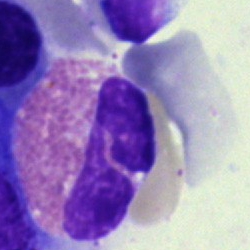 Specimen: bone marrow smear.
Classification: eosinophil.